Bone marrow smear:
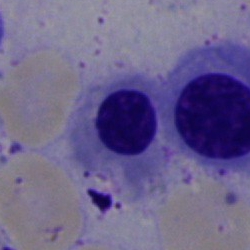Morphology — normoblast.